Bone marrow aspirate smear
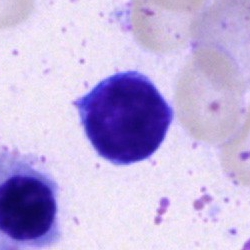
{"cell_type": "lymphocyte", "lineage": "lymphoid"}